Bone marrow aspirate smear.
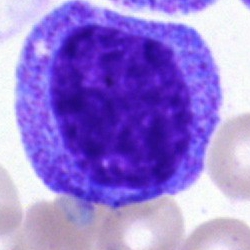

Showing a progranulocyte.